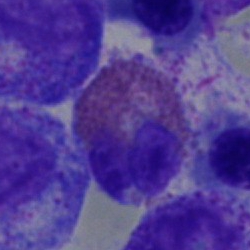 {"cell_type": "eosinophilic granulocyte"}